Bone marrow aspirate smear · May-Grünwald-Giemsa/Pappenheim stain: 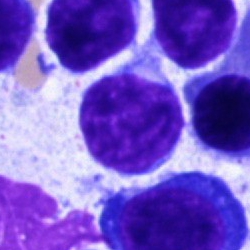
Q: What cell is this?
A: A lymphocyte.